Cell of interest centered in the field; 400 by 400 pixels; peripheral blood smear:
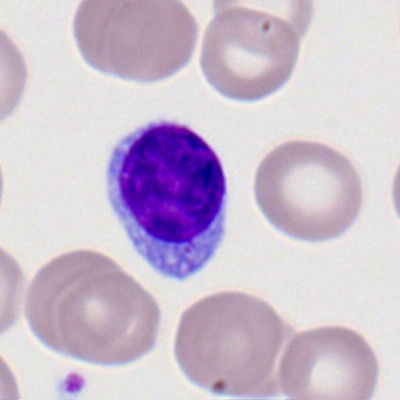
Lymphocyte.